Bone marrow smear: 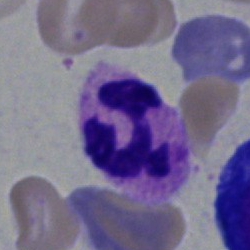Q: Identify the cell.
A: A polymorphonuclear neutrophil.